Bone marrow smear. Brightfield, 40× oil-immersion objective. MGG-stained — 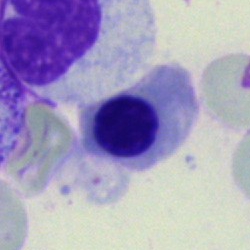 Cell type: nucleated red blood cell.